Bone marrow smear
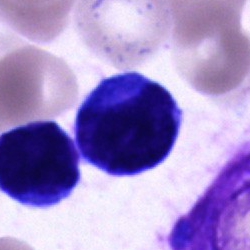
This is a blast cell.